Cell of interest centered in the field. Bone marrow smear
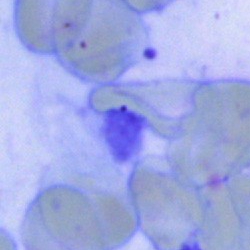
Morphology — artifact.